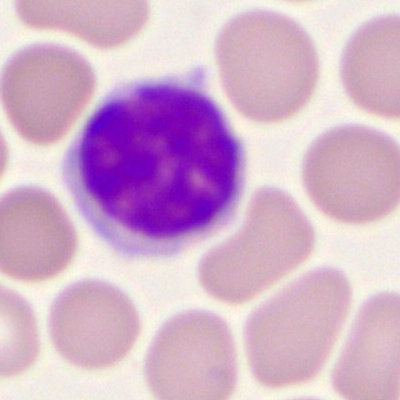
Peripheral blood film, cell at the center — typical lymphocyte.